MGG-stained; bone marrow smear — 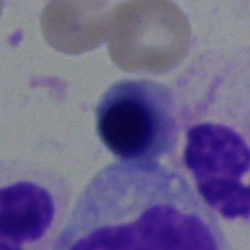
Showing a nucleated red blood cell.